Peripheral blood smear — 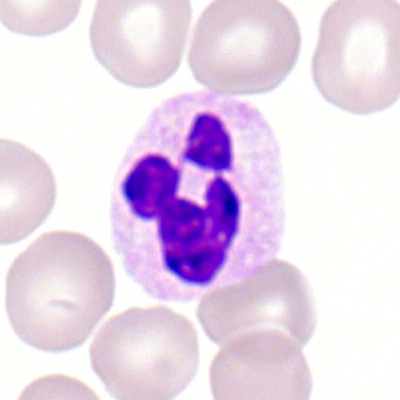 The cell is segmented neutrophil.